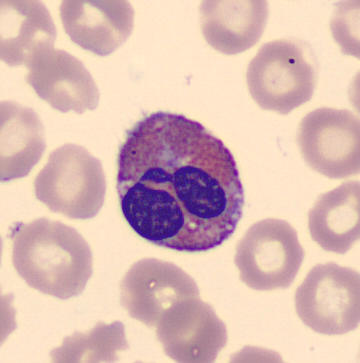Peripheral blood smear.
Cell: eosinophilic granulocyte.